Bone marrow smear: 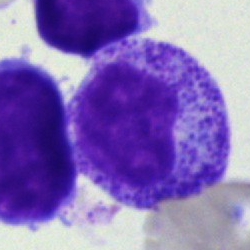 Specimen: bone marrow smear.
Classification: myelocyte.
Lineage: myeloid.